Pappenheim-stained. Bone marrow aspirate smear. 250×250:
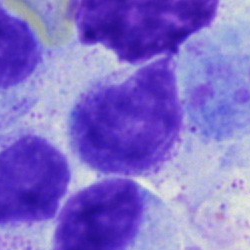Q: What type of cell is this?
A: Myelocyte.